Bone marrow smear · 250×250: 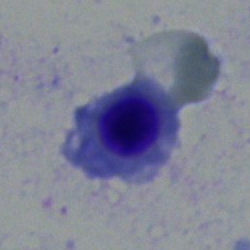 A nucleated red blood cell.